Bone marrow aspirate smear.
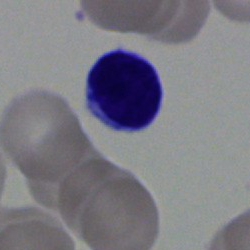

This is a lymphocyte.